Brightfield microscopy, 40× oil immersion · bone marrow smear: 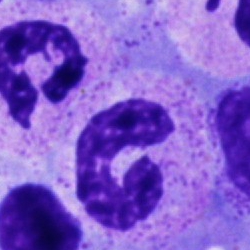 A neutrophil (band).